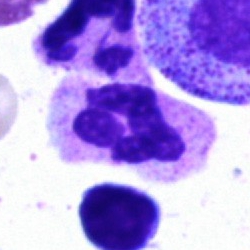Impression → polymorphonuclear neutrophil.